Bone marrow smear — 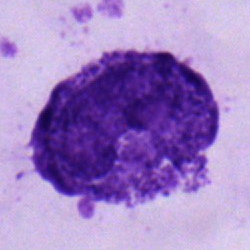 Cell type = stab cell.